250 by 250 pixels; bone marrow aspirate smear: 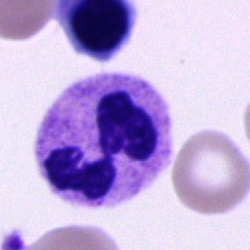The cell type is polymorphonuclear neutrophil.